Bone marrow aspirate smear. Cell of interest centered in the field. MGG-stained.
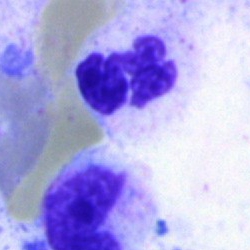 This is a polymorphonuclear neutrophil.